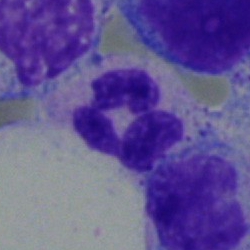
Q: What cell is this?
A: This is a polymorphonuclear neutrophil.